Bone marrow smear · 40× oil immersion:
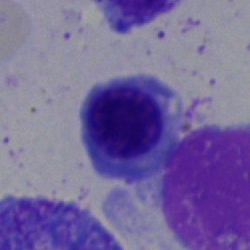
Specimen: bone marrow aspirate smear.
Cell type: nucleated red cell.